Bone marrow smear — 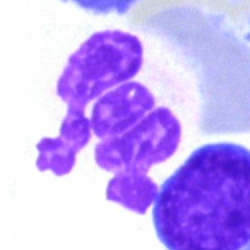

Q: What is shown here?
A: Artefact.